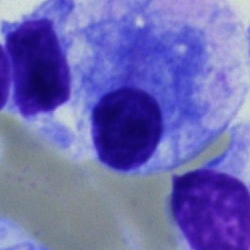
Impression — plasma cell.